Bone marrow smear — 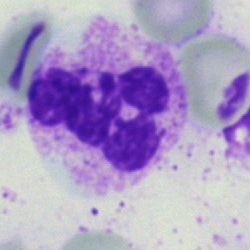

Q: Which cell type is shown here?
A: It is a neutrophil (segmented).